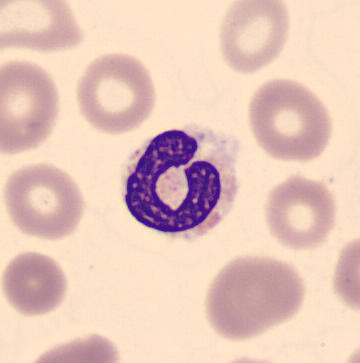Acquisition: Peripheral blood smear; 360×363 px. Cell type: band-form neutrophil.